Bone marrow aspirate smear; 40× objective, oil immersion; May-Grünwald-Giemsa stain:
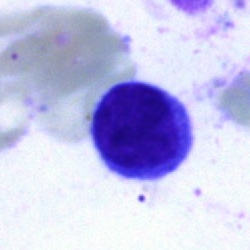
Morphological class — lymphocyte.